250×250 · bone marrow aspirate smear.
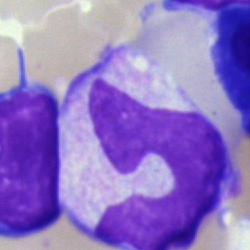 Q: What cell is this?
A: Lymphocyte.